Bone marrow smear · Pappenheim-stained
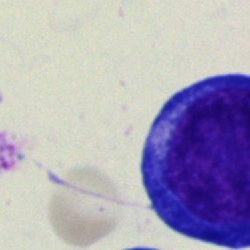

Q: What type of cell is this?
A: This is a pronormoblast.